Bone marrow aspirate smear. Single-cell crop — 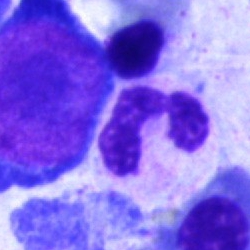A polymorphonuclear neutrophil.